Peripheral blood film. Romanowsky-type stain — 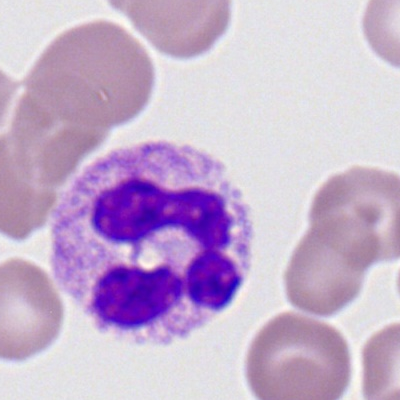Q: Identify the cell.
A: Segmented neutrophil.